Bone marrow aspirate smear: 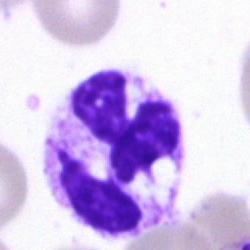

This is a neutrophil (segmented).